May-Grünwald-Giemsa/Pappenheim stain. Bone marrow smear — 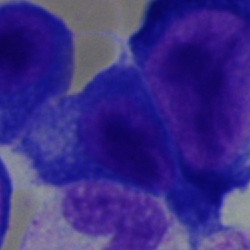
Morphology consistent with a plasma cell.